Image size 400×400; Romanowsky stain; peripheral blood film
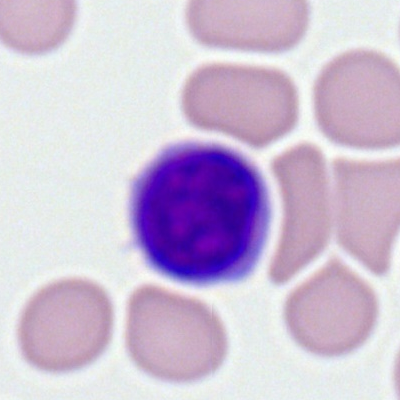Classification: lymphocyte.